Bone marrow aspirate smear. 40× oil immersion. Cropped around one cell: 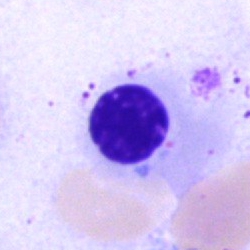

Showing a nucleated red cell.